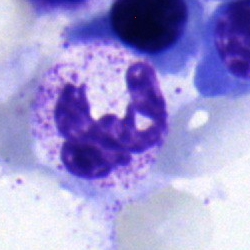 A polymorphonuclear neutrophil.